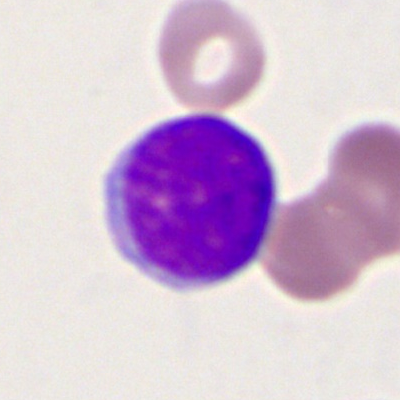 The cell shown is a myeloblast.